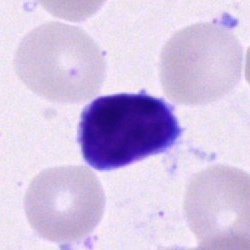
{"cell_type": "lymphocyte", "lineage": "lymphoid"}